40× oil immersion; cell of interest centered in the field; bone marrow smear.
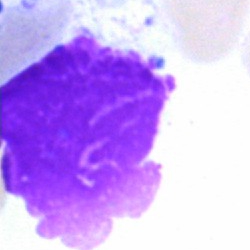The cell type is artifact.